Bone marrow smear. MGG-stained.
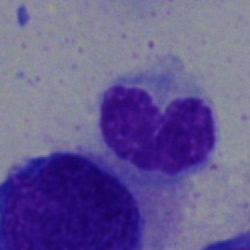

Morphology → segmented neutrophil.